Peripheral blood film
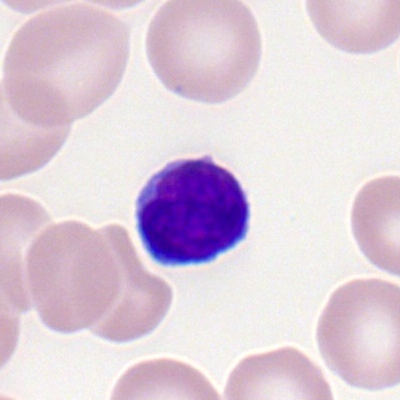 Specimen: peripheral blood film.
Cell: lymphocyte.